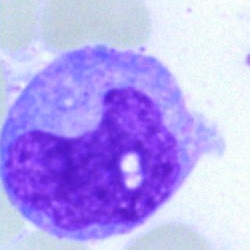

Q: What is the morphological classification of this cell?
A: Monocyte.